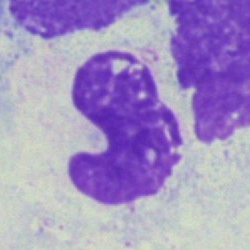

Q: What is the morphological classification of this cell?
A: A segmented neutrophil.